Bone marrow aspirate smear — 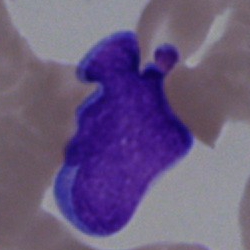
The cell type is blast.